Bone marrow aspirate smear:
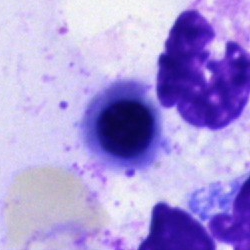The cell shown is a normoblast.